Single-cell crop; bone marrow aspirate smear
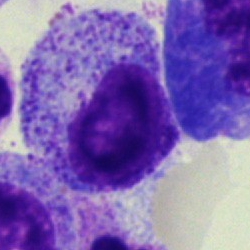 Classification = myelocyte.